Bone marrow aspirate smear
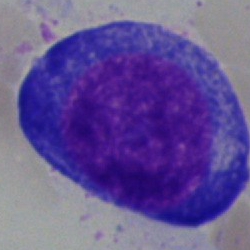Morphological class = pronormoblast.